400×400. Peripheral blood film. Romanowsky stain.
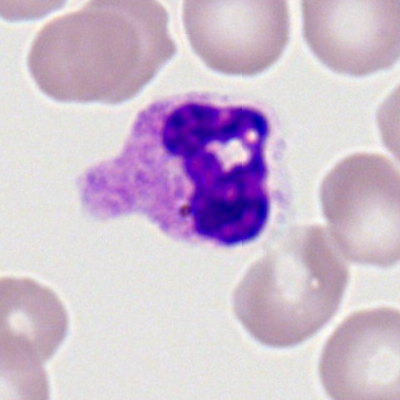 Cell: segmented neutrophil.